May-Grünwald-Giemsa stain; bone marrow aspirate smear — 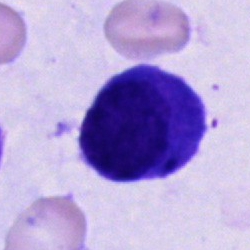 Specimen: bone marrow smear.
Morphological class: plasma cell.
Lineage: lymphoid.